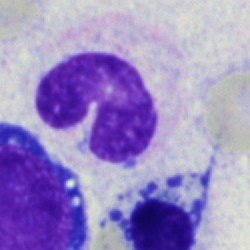Specimen: bone marrow smear.
Cell type: band neutrophil.
Lineage: myeloid.